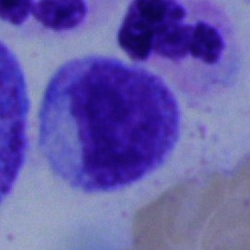
Single-cell crop from a bone marrow smear: promyelocyte.